Brightfield microscopy, 40× oil immersion. Bone marrow aspirate smear. May-Grünwald-Giemsa stain — 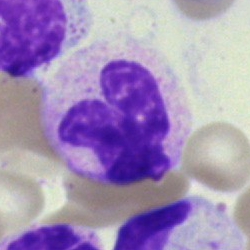
Q: Which cell type is shown here?
A: A neutrophil (segmented).